Peripheral blood smear — 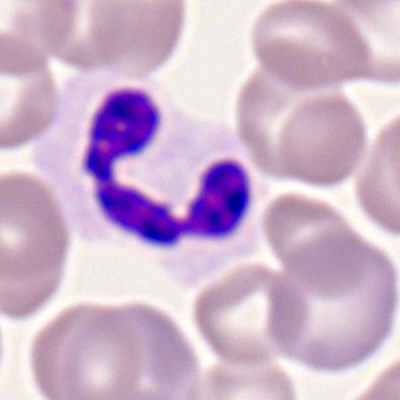Classification: segmented neutrophil.